250×250. Bone marrow aspirate smear
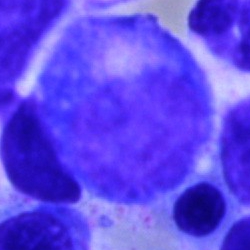
Specimen: bone marrow smear.
Morphological class: progranulocyte.